Bone marrow smear: 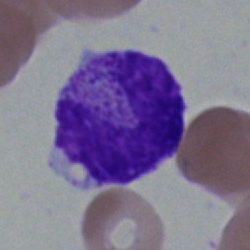 Q: What cell is this?
A: A metamyelocyte.